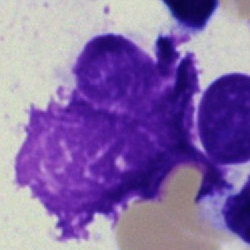 Morphological class — artefact.